Bone marrow smear.
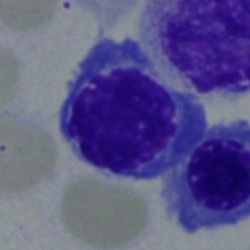
Morphology consistent with a normoblast.